Bone marrow aspirate smear.
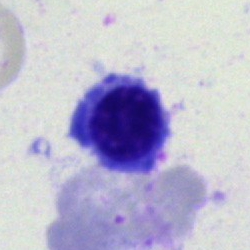 {"cell_type": "normoblast", "lineage": "erythroid"}